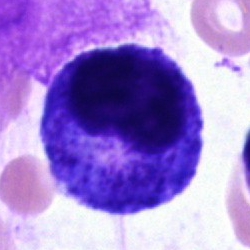 Q: What cell is this?
A: This is a progranulocyte.